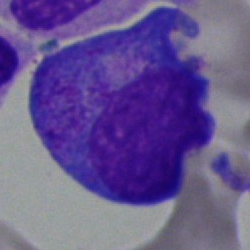
Cell type = promyelocyte.